May-Grünwald-Giemsa stain · 250 by 250 pixels · bone marrow smear
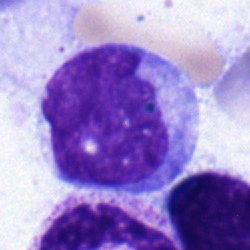 Monocyte.